Single-cell crop · 250×250 px · bone marrow smear.
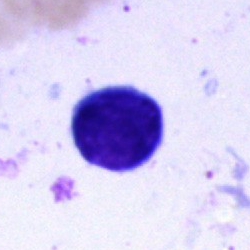Morphology — lymphocyte.